40× objective, oil immersion. Bone marrow smear:
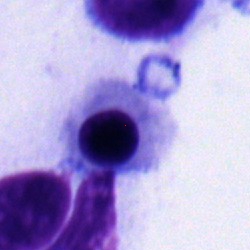Cell — erythroblast.